Bone marrow smear · 40× objective, oil immersion · single-cell crop
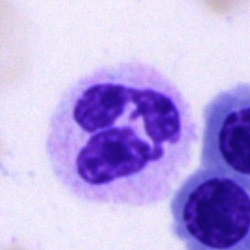
{"cell_type": "neutrophil (segmented)", "lineage": "myeloid"}